250 by 250 pixels. Bone marrow smear — 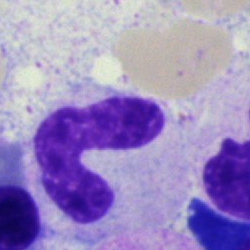 Morphology → band neutrophil.